Brightfield, 40× oil-immersion objective. Bone marrow aspirate smear.
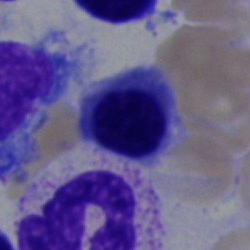Impression — normoblast.